Bone marrow aspirate smear. MGG-stained.
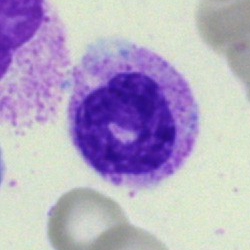Morphology → neutrophil (segmented).